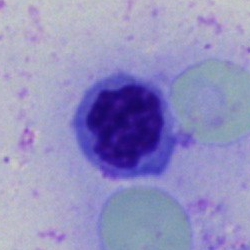Morphological class: normoblast.